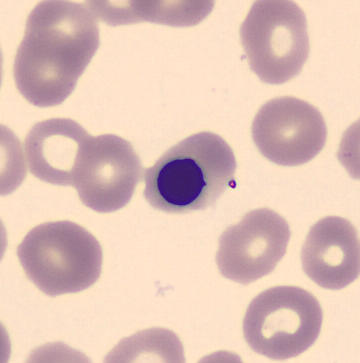

Peripheral blood smear showing a normoblast.